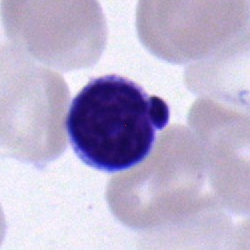 Q: What is shown here?
A: Lymphocyte.